Peripheral blood film.
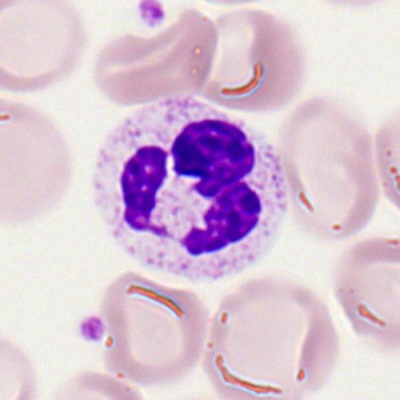 Neutrophil (segmented).